40× objective, oil immersion · bone marrow aspirate smear
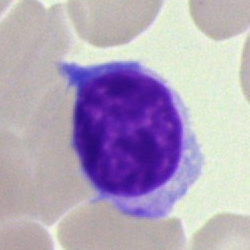 The cell shown is a lymphocyte.